Bone marrow aspirate smear.
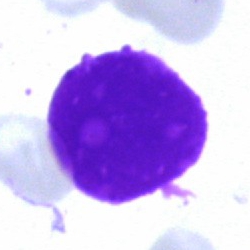Cell type — artefact.